Bone marrow smear.
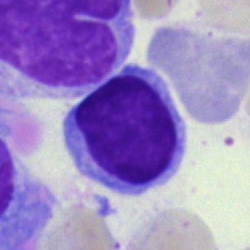

Specimen: bone marrow smear.
Cell: lymphocyte.
Lineage: lymphoid.